Bone marrow aspirate smear
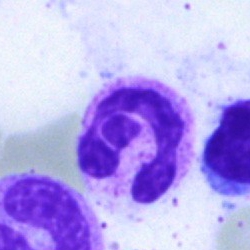
Showing a neutrophil (segmented).